Bone marrow smear · 250×250 — 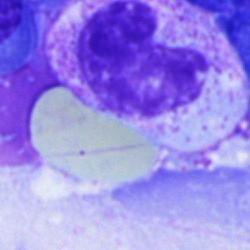Specimen: bone marrow smear.
Morphological class: metamyelocyte.